Bone marrow aspirate smear
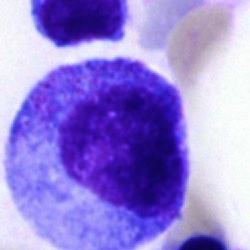 Cell type = promyelocyte.